Bone marrow aspirate smear:
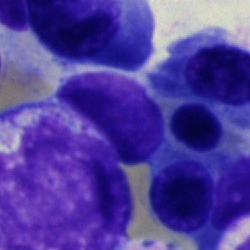

Classification — lymphocyte.